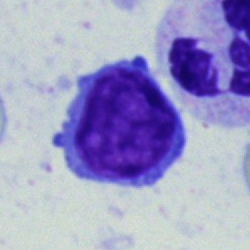 Showing a lymphocyte.